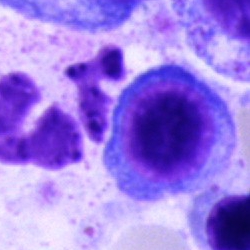{"cell_type": "plasmacyte", "lineage": "lymphoid"}